Bone marrow smear. 40× objective, oil immersion. 250×250.
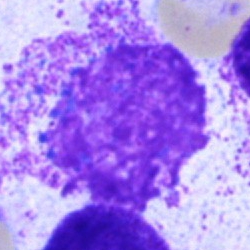 Cell at the center identified as an artifact.